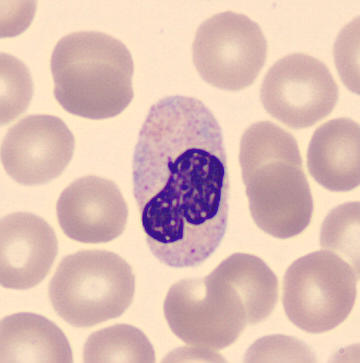 Morphology consistent with a neutrophil (band).

Peripheral blood film.